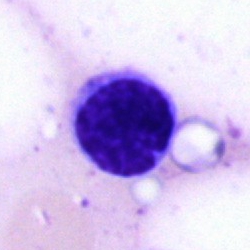Cell: lymphocyte.